Bone marrow smear.
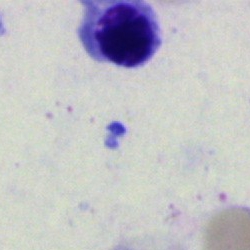

Q: What is the morphological classification of this cell?
A: Normoblast.